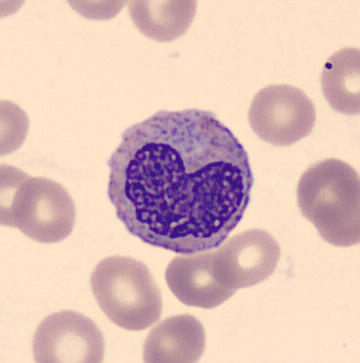Impression — metamyelocyte.